Peripheral blood film.
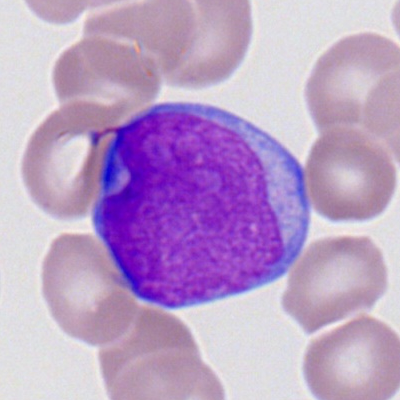
Q: What type of cell is this?
A: This is a myeloid blast.